Single-cell crop · bone marrow aspirate smear — 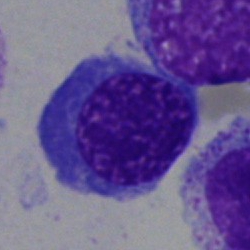 Specimen: bone marrow aspirate smear.
Morphological class: erythroblast.